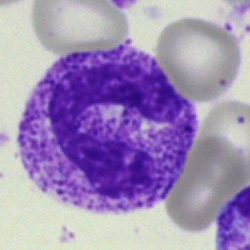

Band neutrophil.